Bone marrow aspirate smear: 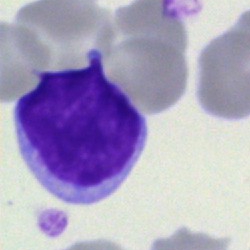Impression — lymphocyte.